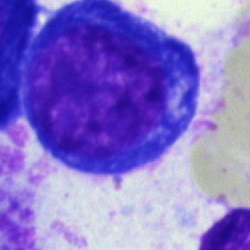

A proerythroblast on a bone marrow smear.